Single-cell crop · bone marrow aspirate smear:
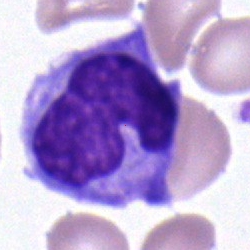
The cell is monocyte.